Bone marrow smear — 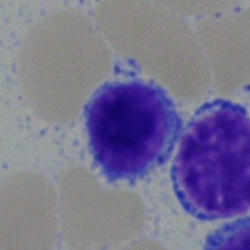 Cell at the center identified as a lymphocyte.